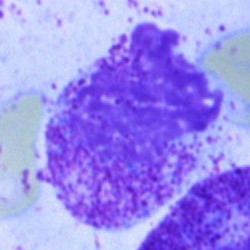

Q: What is shown here?
A: An artifact.